Bone marrow aspirate smear:
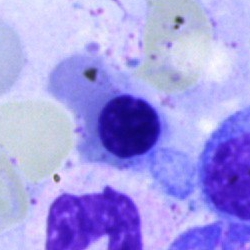

{"cell_type": "erythroblast"}